Image size 250×250; May-Grünwald-Giemsa stain; bone marrow aspirate smear
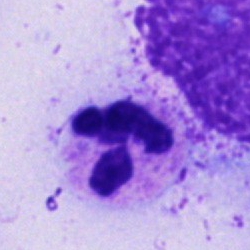 A segmented neutrophil.